Bone marrow aspirate smear:
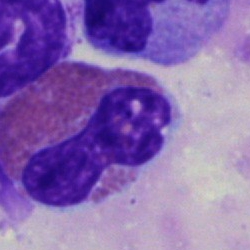 Impression → eosinophil.